Bone marrow aspirate smear; 250 by 250 pixels; single-cell crop.
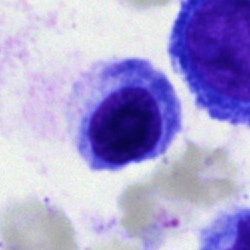

Showing an erythroblast.